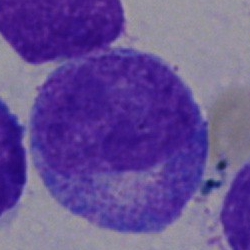Cell at the center identified as a progranulocyte.